Brightfield microscopy, 40× oil immersion. May-Grünwald-Giemsa stain. Bone marrow aspirate smear: 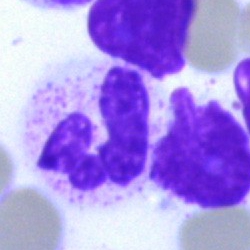

Q: What cell is this?
A: This is a segmented neutrophil.